Field centered on one cell; bone marrow aspirate smear; Pappenheim-stained:
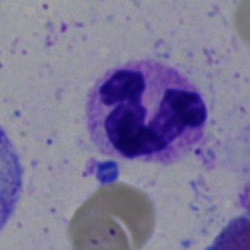 Segmented neutrophil.